Bone marrow aspirate smear:
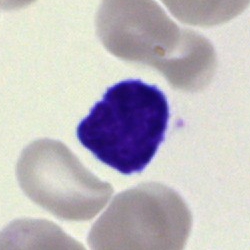Morphological class: lymphocyte.